Bone marrow aspirate smear:
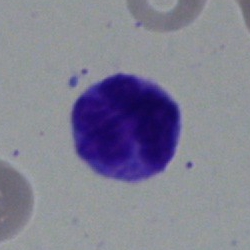

The cell shown is a monocyte.